Bone marrow aspirate smear.
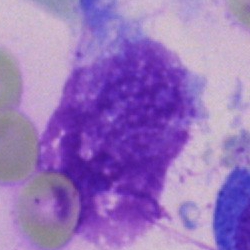

Specimen: bone marrow smear.
Classification: artefact.